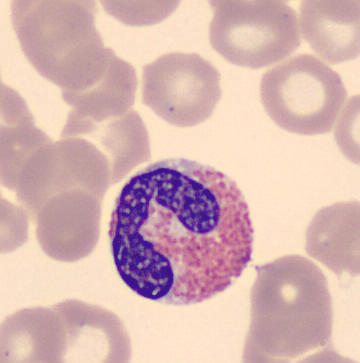 Morphological class — eosinophilic granulocyte.
Peripheral blood smear.